40× oil immersion; bone marrow aspirate smear; image size 250×250 — 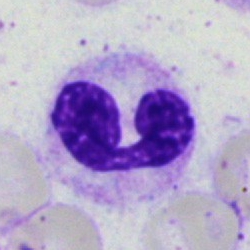 Specimen: bone marrow smear.
Classification: segmented neutrophil.
Lineage: myeloid.